Bone marrow aspirate smear: 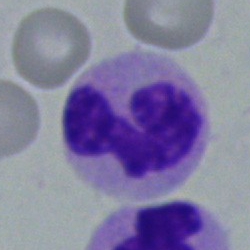

Specimen: bone marrow aspirate smear.
Classification: segmented neutrophil.
Lineage: myeloid.